Bone marrow smear
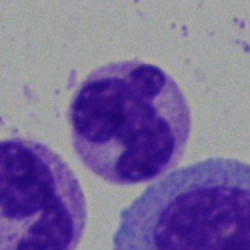 Morphological class: polymorphonuclear neutrophil.